MGG-stained · bone marrow aspirate smear — 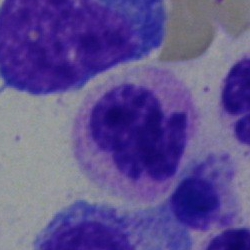 Q: What is shown here?
A: A neutrophil (segmented).